Bone marrow smear
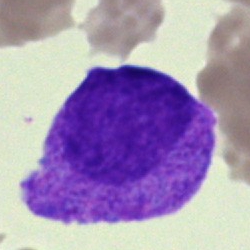 Morphological class — blast.